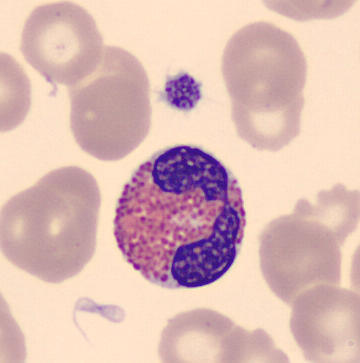Cell — eosinophil. Peripheral blood smear · field centered on one cell.